40× objective, oil immersion; bone marrow aspirate smear.
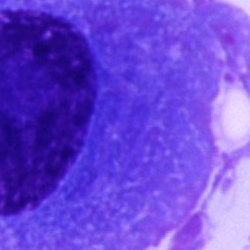Q: What type of cell is this?
A: Plasma cell.